Bone marrow smear: 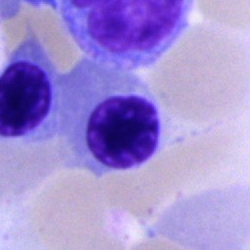Q: What is shown here?
A: A normoblast.